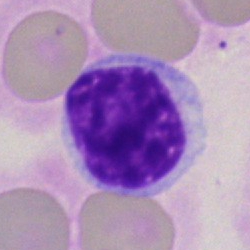

Q: What is the morphological classification of this cell?
A: Lymphocyte.